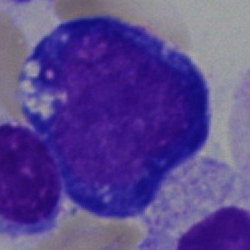
Classification = proerythroblast.